Single-cell crop. Bone marrow aspirate smear. May-Grünwald-Giemsa/Pappenheim stain
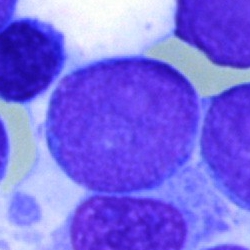
Morphological class = blast.